Bone marrow aspirate smear. May-Grünwald-Giemsa stain: 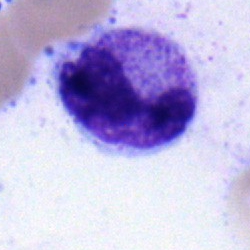 The classification is neutrophil (segmented).